Peripheral blood film. 400 by 400 pixels. Field centered on one cell:
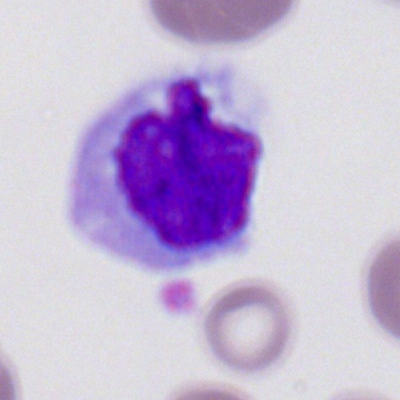 This is a monocyte.